Bone marrow smear — 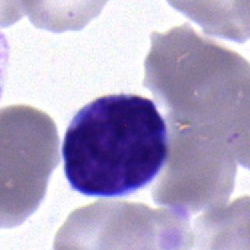

Showing a lymphocyte.